Bone marrow smear.
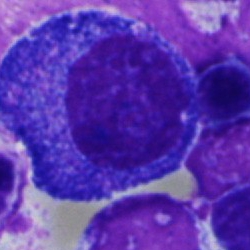 Morphology consistent with a promyelocyte.